Bone marrow smear
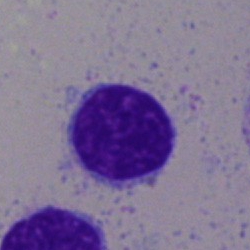
The cell shown is a lymphocyte.